Bone marrow smear · May-Grünwald-Giemsa stain · 40× oil immersion.
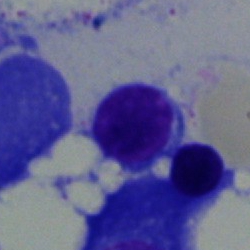
Showing a lymphocyte.